Bone marrow aspirate smear: 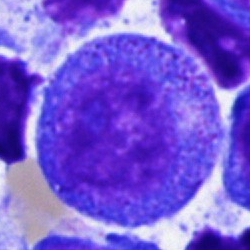

Progranulocyte.